Bone marrow smear: 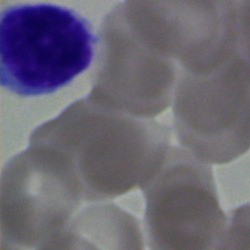
The cell shown is a lymphocyte.